Bone marrow aspirate smear — 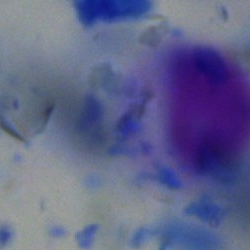

Q: What is shown here?
A: It is an artifact.